Romanowsky-stained; peripheral blood film; 400 by 400 pixels:
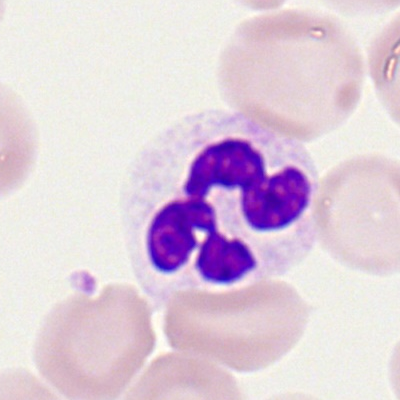

Impression — neutrophil (segmented).